Bone marrow smear: 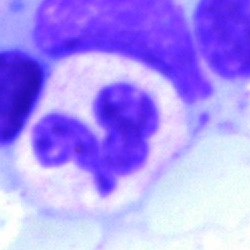
Morphology → polymorphonuclear neutrophil.